Bone marrow aspirate smear:
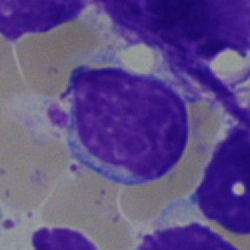The cell type is lymphocyte.